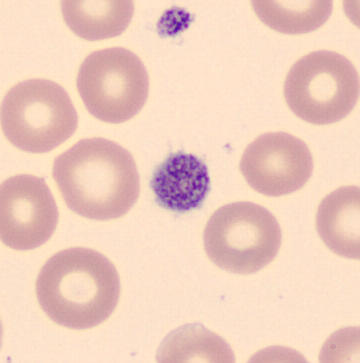Q: What is this?
A: This is a platelet.
Peripheral blood film.